Bone marrow smear
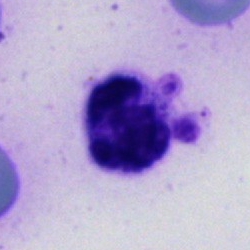 Morphology → neutrophil (segmented).